Bone marrow aspirate smear:
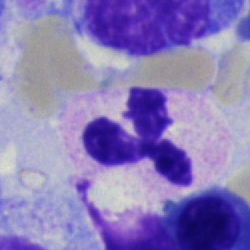Q: Which cell type is shown here?
A: It is a polymorphonuclear neutrophil.